May-Grünwald-Giemsa/Pappenheim stain. Bone marrow aspirate smear
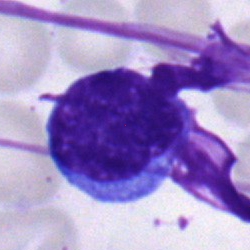
Cell type = lymphocyte.